Cropped around one cell. Bone marrow aspirate smear: 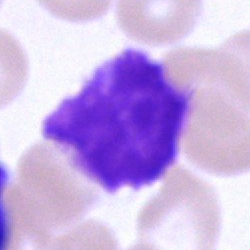

Cell at the center identified as an artefact.